Bone marrow smear. Cropped around one cell — 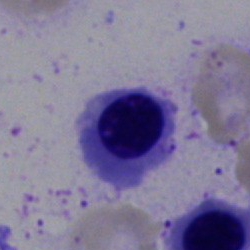
Cell at the center identified as an erythroblast.